Bone marrow smear: 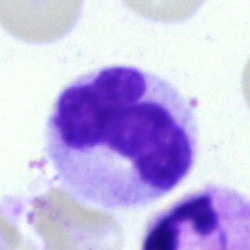
A band neutrophil.